Cropped around one cell. Image size 250×250. Bone marrow smear
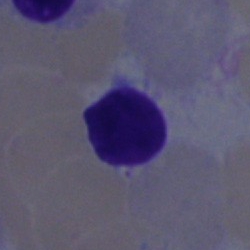

The cell shown is a lymphocyte.